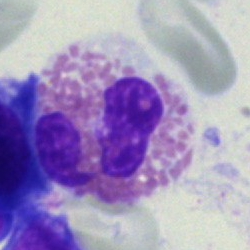
Morphological class: eosinophil.